Bone marrow smear:
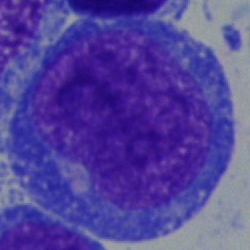
The classification is blast cell.